Bone marrow smear · cell of interest centered in the field · 250×250.
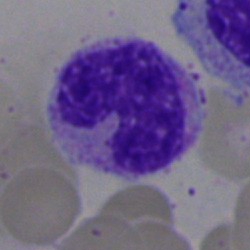
Stab cell.